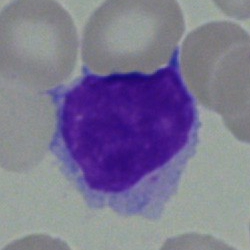 Specimen: bone marrow smear.
Classification: lymphocyte.
Lineage: lymphoid.